May-Grünwald-Giemsa stain. Bone marrow aspirate smear.
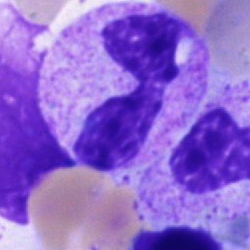Morphology → band neutrophil.